Bone marrow smear · single-cell crop · May-Grünwald-Giemsa stain:
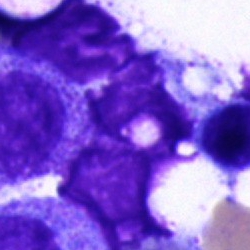

Specimen: bone marrow smear.
Cell type: artifact.